Bone marrow smear: 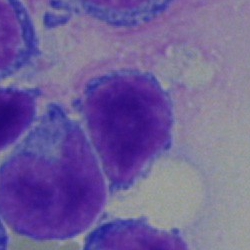

Specimen: bone marrow aspirate smear.
Morphological class: lymphocyte.
Lineage: lymphoid.